Bone marrow smear · single-cell crop · image size 250×250
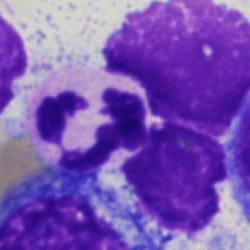
Specimen: bone marrow smear.
Morphological class: polymorphonuclear neutrophil.